Bone marrow smear
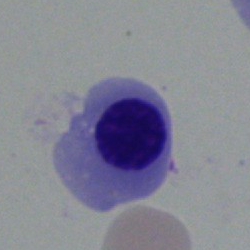

Specimen: bone marrow smear.
Cell: nucleated red cell.